Peripheral blood smear — 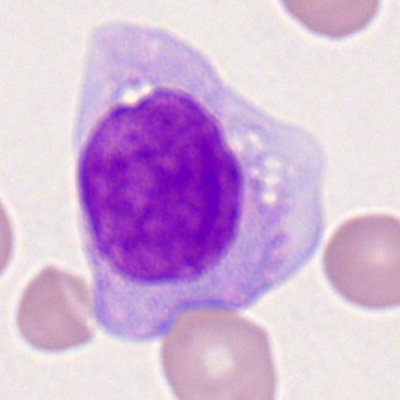{"cell_type": "monocyte", "lineage": "myeloid"}